Bone marrow aspirate smear
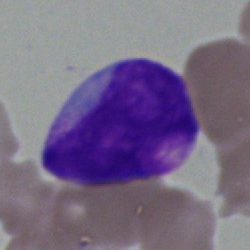
Morphological class — blast.